Bone marrow aspirate smear · 250×250 px · cropped around one cell:
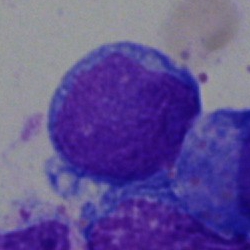

Classification = blast cell.